Bone marrow aspirate smear — 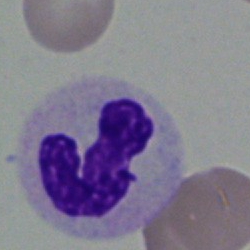 Cell at the center identified as a segmented neutrophil.